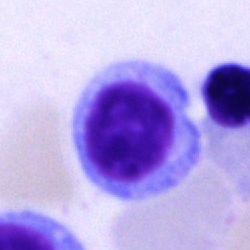Morphology consistent with a lymphocyte.